Bone marrow aspirate smear
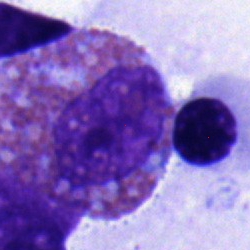

An eosinophilic granulocyte.